Peripheral blood smear; cropped around one cell; Romanowsky stain:
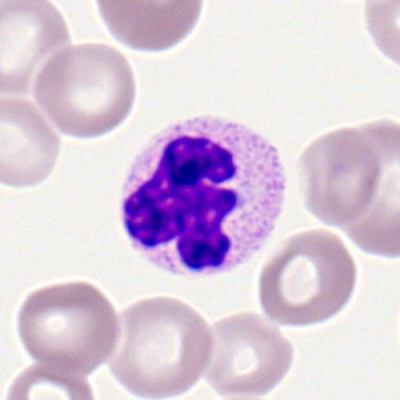

Cell: segmented neutrophil.